Bone marrow aspirate smear. Brightfield, 40× oil-immersion objective: 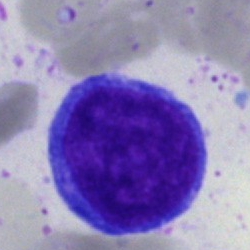
Morphology consistent with an immature lymphocyte.